Bone marrow aspirate smear · MGG-stained · cell of interest centered in the field — 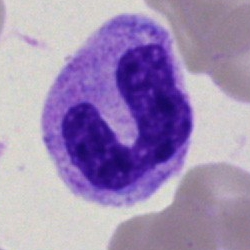Morphology → neutrophil (band).